Cell of interest centered in the field. Peripheral blood smear.
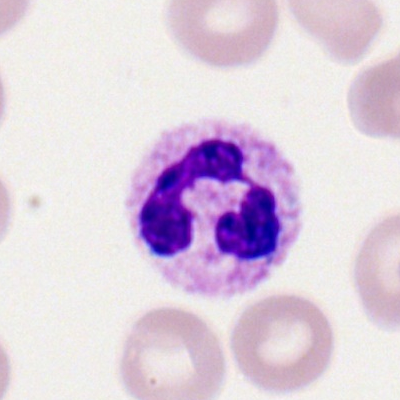 Q: What type of cell is this?
A: A polymorphonuclear neutrophil.